Bone marrow smear · 250×250 — 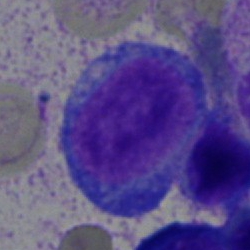Cell — blast.